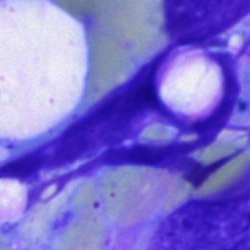 Specimen: bone marrow aspirate smear.
Morphological class: artefact.